Peripheral blood film:
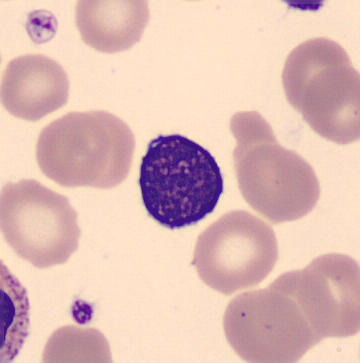

Q: What is this?
A: It is a lymphocyte.